Bone marrow aspirate smear:
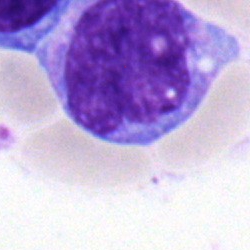Q: Identify the cell.
A: It is a monocyte.